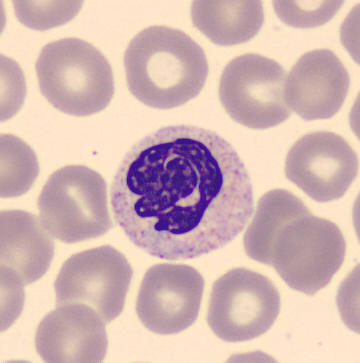

CellaVision DM96 digital cell image · peripheral blood film.
Q: What is this?
A: This is a polymorphonuclear neutrophil.